Bone marrow smear — 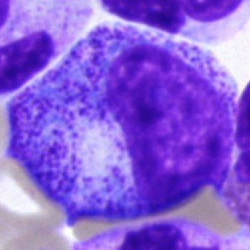 Q: Identify the cell.
A: This is a promyelocyte.